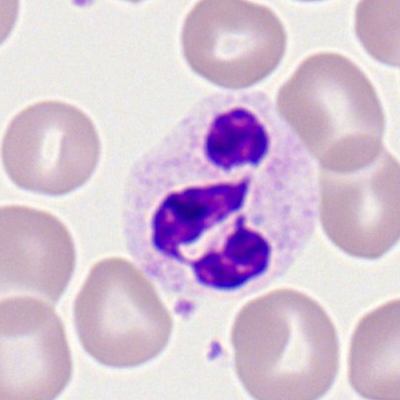 Peripheral blood film, cell at the center — neutrophil (segmented).